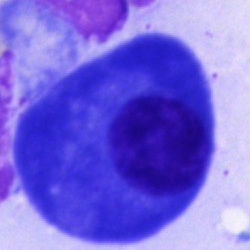

The cell type is plasmacyte.